Bone marrow smear; brightfield, 40× oil-immersion objective — 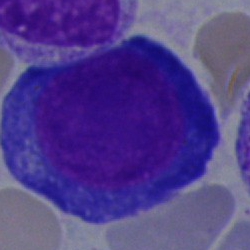

Q: What is shown here?
A: It is a proerythroblast.